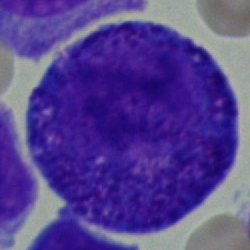Q: What is shown here?
A: Progranulocyte.